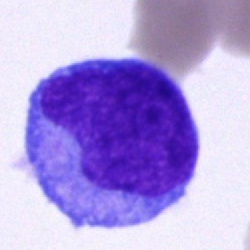
Specimen: bone marrow smear.
Cell: blast.